Bone marrow aspirate smear; cropped around one cell: 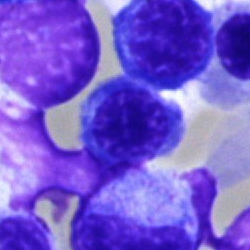The cell shown is an erythroblast.